Bone marrow aspirate smear:
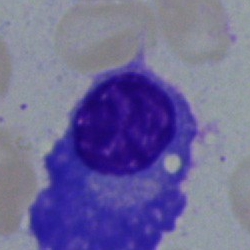Cell type: plasma cell.